Bone marrow aspirate smear
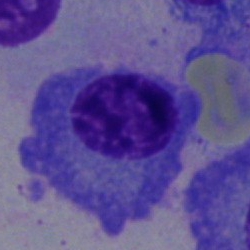 Q: What cell is this?
A: A plasma cell.